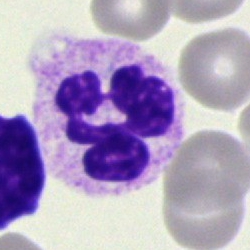
Neutrophil (segmented).